Bone marrow smear: 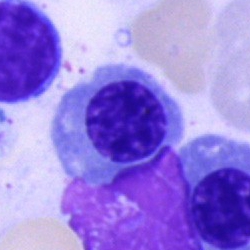 Impression — normoblast.